Bone marrow smear · image size 250×250:
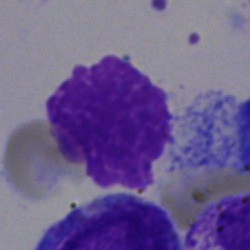
Cell at the center identified as an artefact.